Bone marrow aspirate smear: 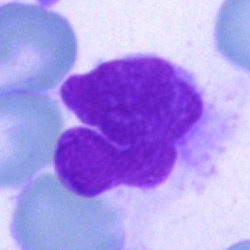 Specimen: bone marrow smear.
Classification: artifact.